Bone marrow smear.
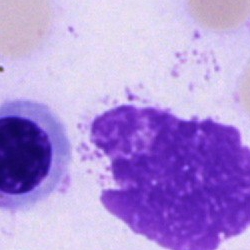Cell = unidentifiable cell.